Bone marrow smear.
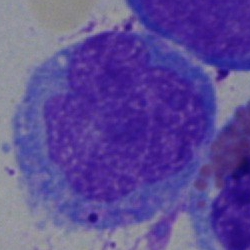Specimen: bone marrow smear.
Cell type: blast cell.